Bone marrow smear: 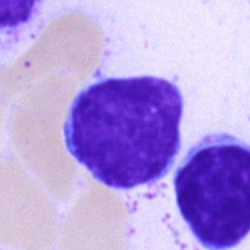

Morphology — lymphocyte.